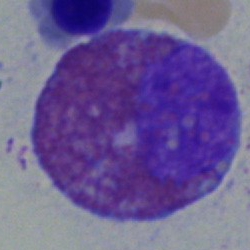

Bone marrow aspirate smear, cell at the center — eosinophil.